Bone marrow smear; image size 250×250.
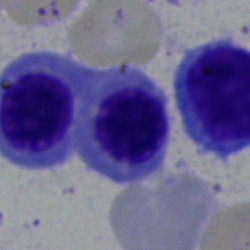

Q: What type of cell is this?
A: An erythroblast.